250 by 250 pixels · bone marrow aspirate smear.
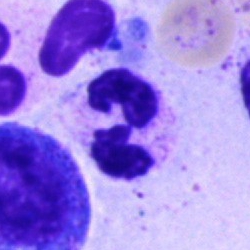 Classification — segmented neutrophil.